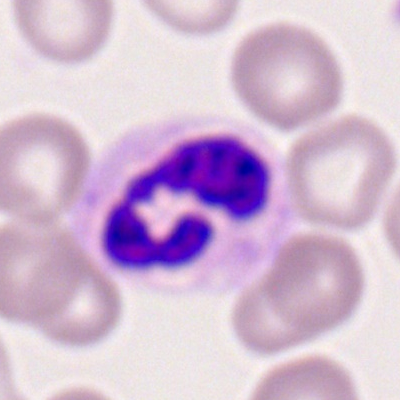A segmented neutrophil.